250×250 px. Field centered on one cell. Bone marrow smear: 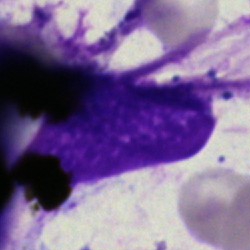

Specimen: bone marrow smear.
Cell: artefact.